Peripheral blood smear.
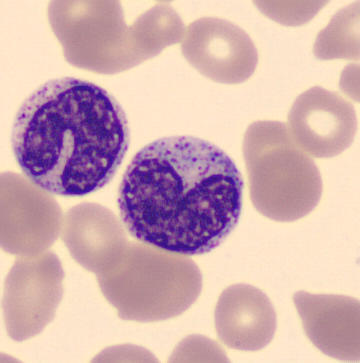Cell: metamyelocyte.